Bone marrow smear; May-Grünwald-Giemsa/Pappenheim stain.
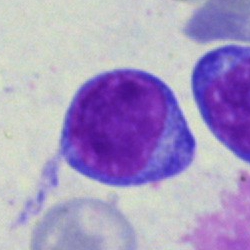 Cell — lymphocyte.